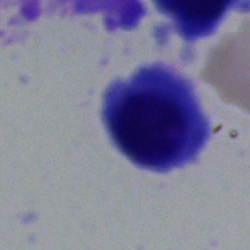{"cell_type": "nucleated red cell", "lineage": "erythroid"}